Bone marrow aspirate smear — 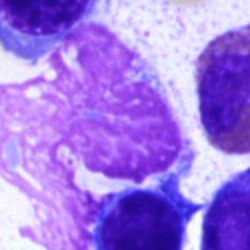 Impression — artifact.